Bone marrow aspirate smear; 250×250 px
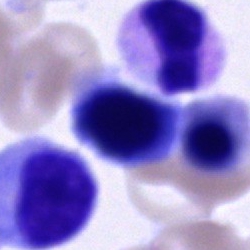Specimen: bone marrow aspirate smear.
Cell: unidentifiable cell.